Bone marrow smear
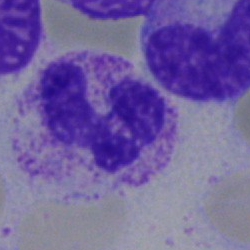 The cell type is polymorphonuclear neutrophil.